Bone marrow smear; 250×250:
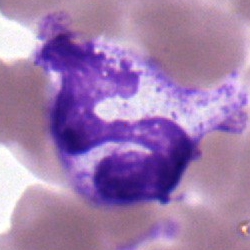

Q: What type of cell is this?
A: It is a neutrophil (segmented).